Bone marrow aspirate smear.
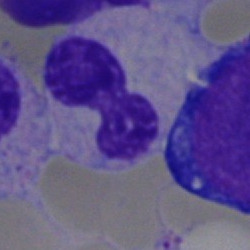Morphology → polymorphonuclear neutrophil.